Bone marrow aspirate smear:
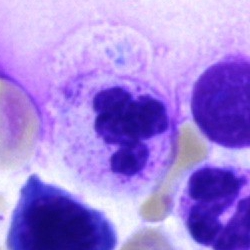

Morphology consistent with a neutrophil (segmented).